Bone marrow aspirate smear · 250×250: 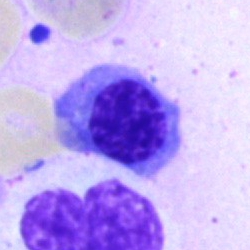Q: Which cell type is shown here?
A: It is a nucleated red cell.